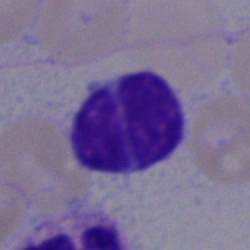 Single-cell crop from a bone marrow smear: lymphocyte.